Peripheral blood film.
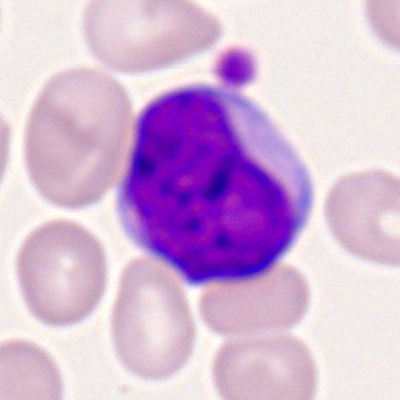 Classification = myeloblast.